Bone marrow aspirate smear · field centered on one cell: 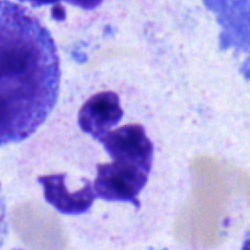

Specimen: bone marrow smear.
Classification: segmented neutrophil.
Lineage: myeloid.